Pappenheim-stained; bone marrow smear.
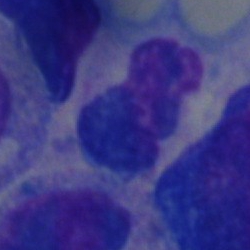

An artifact.